Image size 250×250. Bone marrow smear — 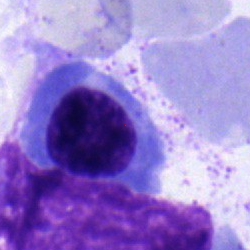

Specimen: bone marrow smear.
Cell: normoblast.